Bone marrow smear · May-Grünwald-Giemsa/Pappenheim stain
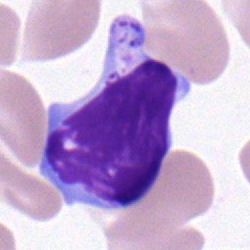
Polymorphonuclear neutrophil.